Bone marrow smear
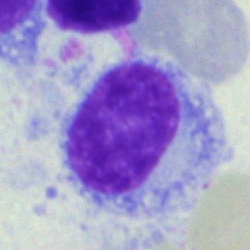Specimen: bone marrow smear.
Cell type: hairy cell.
Lineage: lymphoid.